Bone marrow smear — 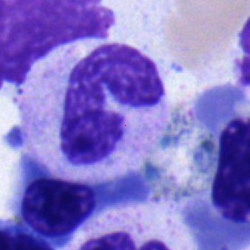 Classification = stab cell.